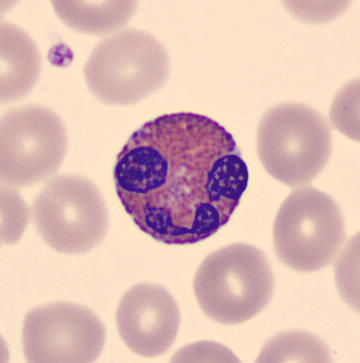 Specimen: peripheral blood film.
Morphological class: eosinophilic granulocyte.
Lineage: myeloid.